Bone marrow smear:
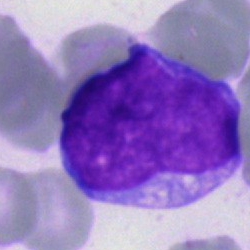 Showing a blast cell.